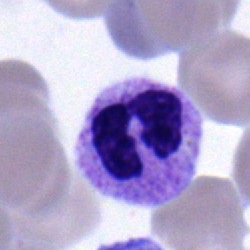

Morphology — segmented neutrophil.